MGG-stained; bone marrow smear; field centered on one cell: 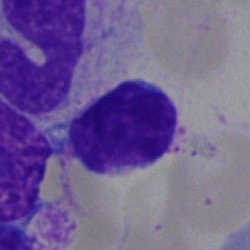

Morphology — lymphocyte.